Image size 400×400 · Romanowsky-type stain · peripheral blood film.
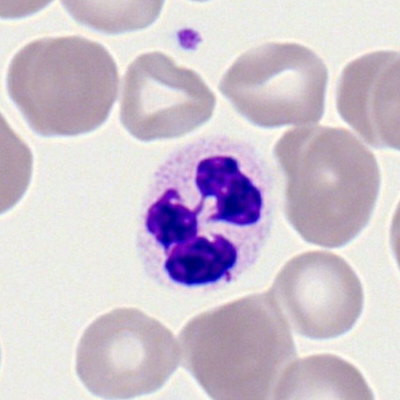 Cell at the center identified as a segmented neutrophil.